40× objective, oil immersion · bone marrow smear · image size 250×250.
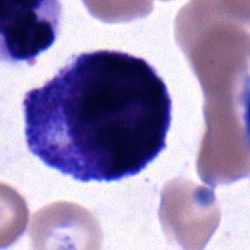Q: Identify the cell.
A: A promyelocyte.